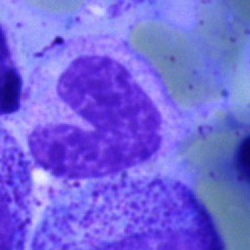 Q: What is the morphological classification of this cell?
A: A band-form neutrophil.